Bone marrow smear.
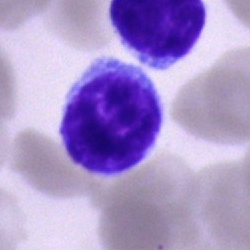 Q: Which cell type is shown here?
A: Lymphocyte.